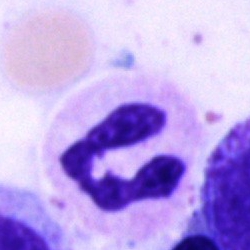 A polymorphonuclear neutrophil on a bone marrow smear.